May-Grünwald-Giemsa/Pappenheim stain. Bone marrow aspirate smear — 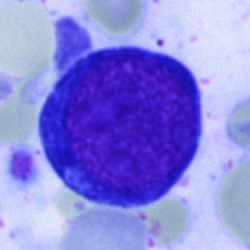Impression — pronormoblast.